Bone marrow smear — 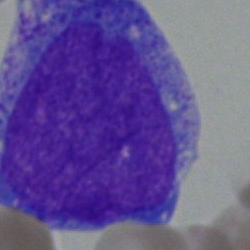
Showing a blast cell.